Bone marrow aspirate smear: 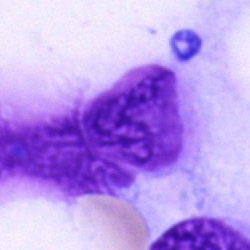
Cell type = artifact.